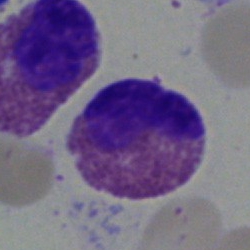
Bone marrow aspirate smear, cell at the center — eosinophilic granulocyte.